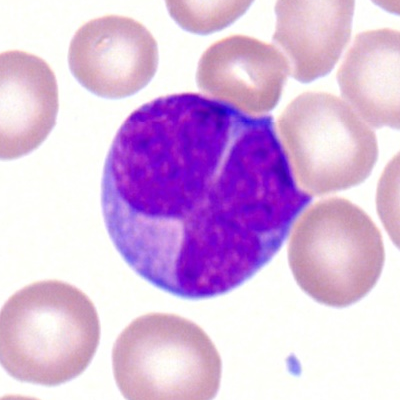

Q: What is shown here?
A: This is a myeloid blast.